Bone marrow smear; cropped around one cell; MGG-stained — 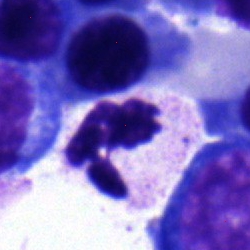
Showing a segmented neutrophil.